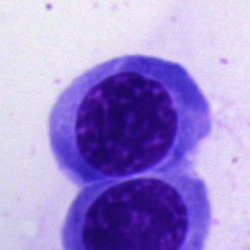Morphological class: nucleated red blood cell.